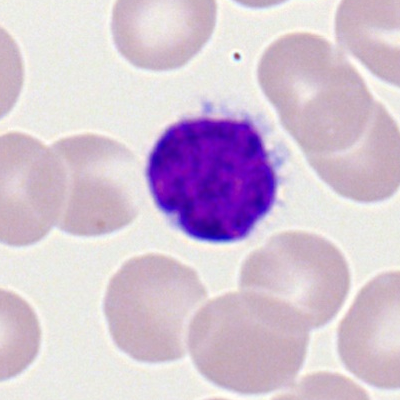Single-cell crop from a peripheral blood smear: typical lymphocyte.